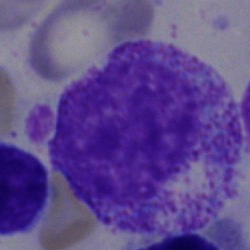 A myelocyte.